Single-cell crop; bone marrow aspirate smear:
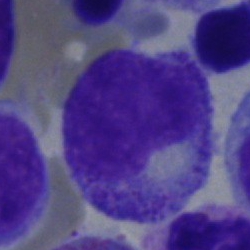Specimen: bone marrow aspirate smear.
Classification: promyelocyte.
Lineage: myeloid.